Bone marrow aspirate smear — 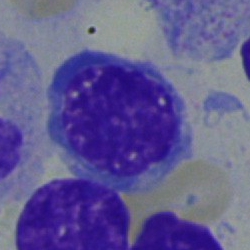
Classification: normoblast.